Bone marrow aspirate smear — 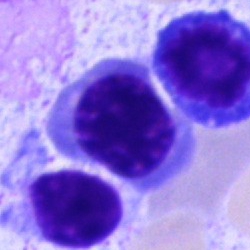Impression → nucleated red blood cell.